Bone marrow aspirate smear — 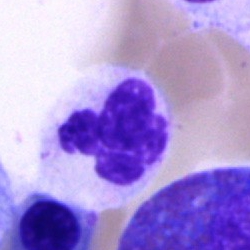Morphological class: segmented neutrophil.